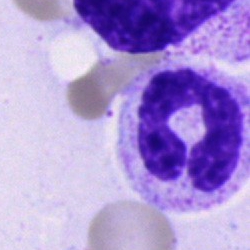
Specimen: bone marrow smear.
Cell type: neutrophil (band).
Lineage: myeloid.